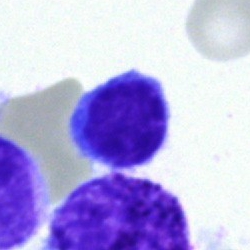

The cell is lymphocyte.